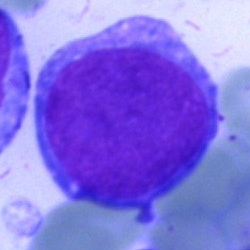 Morphological class: blast.